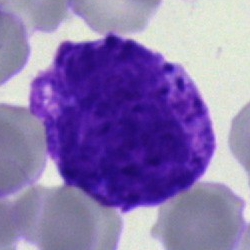Morphology consistent with a basophilic granulocyte.